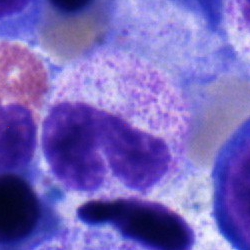 Showing a stab cell.